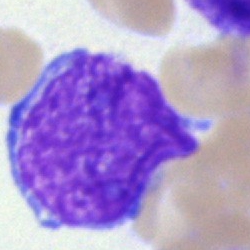 Cell at the center identified as a blast.